Bone marrow aspirate smear.
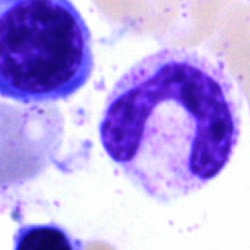

Impression → segmented neutrophil.